Pappenheim-stained · bone marrow aspirate smear — 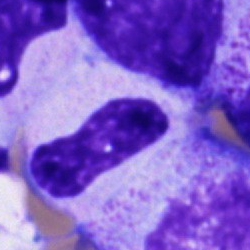 Morphology → unidentifiable cell.